Bone marrow smear: 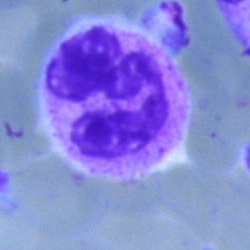Q: Identify the cell.
A: It is a segmented neutrophil.